Brightfield, 40× oil-immersion objective; bone marrow smear
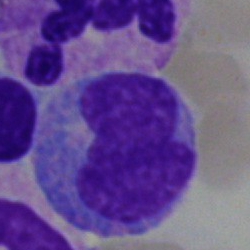Showing a monocyte.